Brightfield microscopy, 40× oil immersion; bone marrow smear.
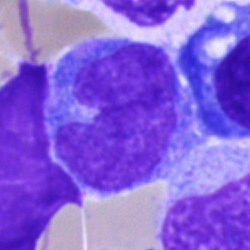

The cell shown is a monocyte.